CellaVision DM96 digital cell image · peripheral blood film · image size 360×363 — 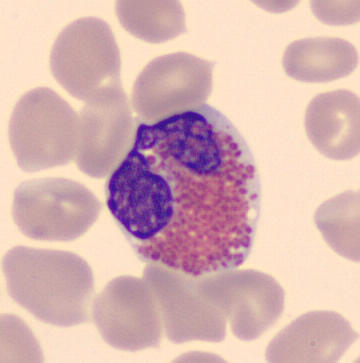

The classification is eosinophilic granulocyte.